Bone marrow aspirate smear
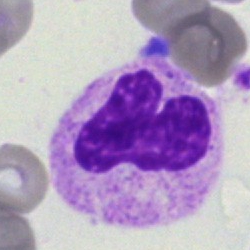Cell type: segmented neutrophil.